Bone marrow smear: 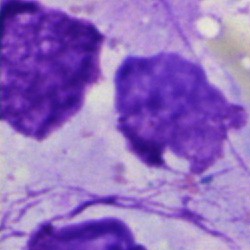
Q: What is shown here?
A: An artifact.